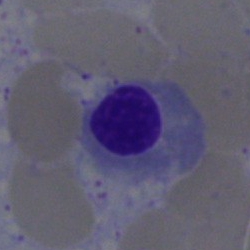

Q: What type of cell is this?
A: An erythroblast.